Cell of interest centered in the field; bone marrow smear:
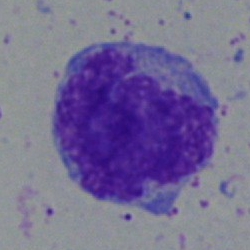

Cell: monocyte.